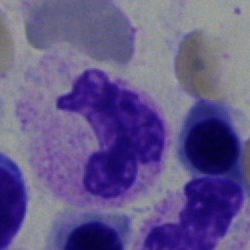 Cell — polymorphonuclear neutrophil.